Bone marrow aspirate smear: 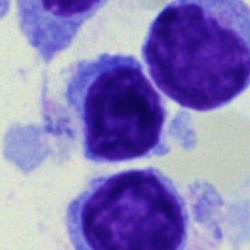

Q: What is shown here?
A: It is a lymphocyte.